40× oil immersion; bone marrow aspirate smear; 250×250 — 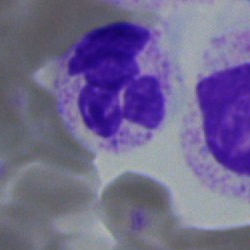

Q: What cell is this?
A: It is a segmented neutrophil.